Bone marrow smear:
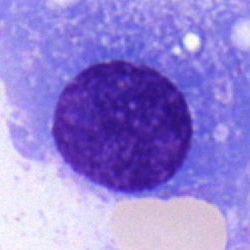
Morphology — plasma cell.